Bone marrow smear:
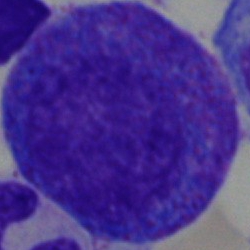
Impression — progranulocyte.